Bone marrow smear. Single-cell crop. Pappenheim-stained
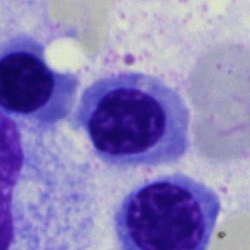Q: What is shown here?
A: This is a nucleated red blood cell.